Bone marrow aspirate smear
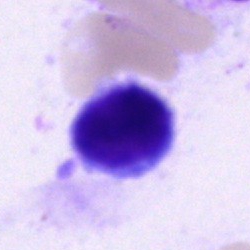
{"cell_type": "lymphocyte", "lineage": "lymphoid"}